Bone marrow smear.
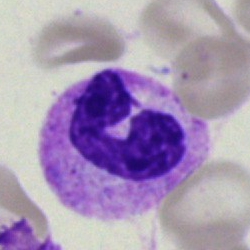

Specimen: bone marrow aspirate smear.
Cell type: band-form neutrophil.
Lineage: myeloid.